Bone marrow aspirate smear · MGG-stained:
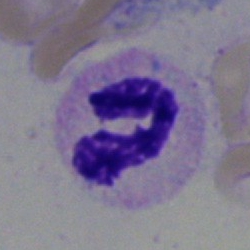
Morphology → segmented neutrophil.